M8 digital microscope (Precipoint), 100× oil immersion; 400×400 px; peripheral blood film
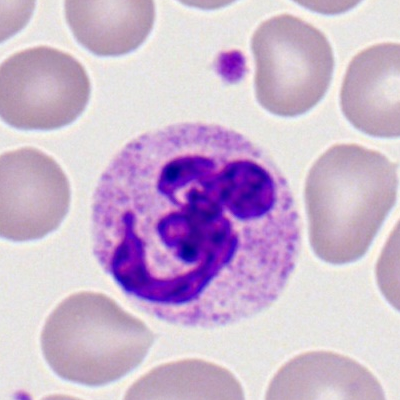Q: What type of cell is this?
A: Polymorphonuclear neutrophil.